Bone marrow smear.
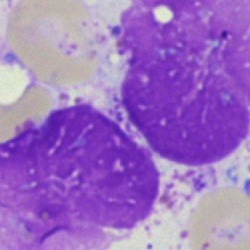
Morphology — artefact.